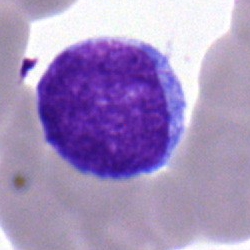
Q: Identify the cell.
A: It is a blast.